Bone marrow smear. Field centered on one cell. Pappenheim-stained
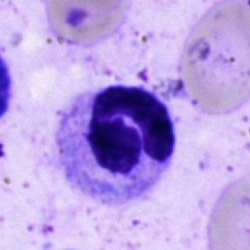 Cell = polymorphonuclear neutrophil.